Bone marrow smear.
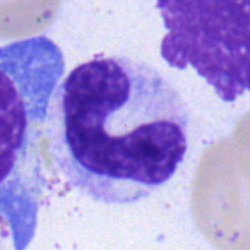 Morphology consistent with a band-form neutrophil.